Bone marrow aspirate smear. Field centered on one cell:
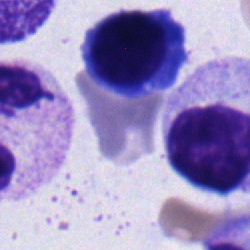
Impression — erythroblast.